Bone marrow smear — 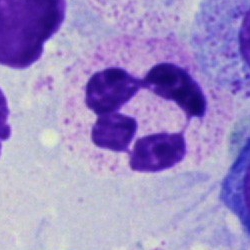 Q: What is shown here?
A: It is a segmented neutrophil.